Cropped around one cell. 40× objective, oil immersion. Bone marrow smear.
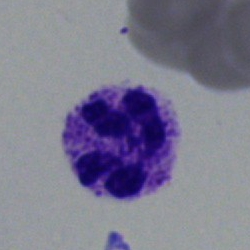The classification is polymorphonuclear neutrophil.